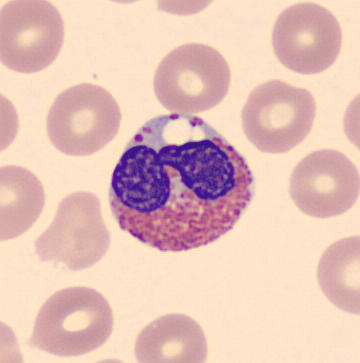 Cell — eosinophil.
Peripheral blood smear.